Field centered on one cell; bone marrow smear: 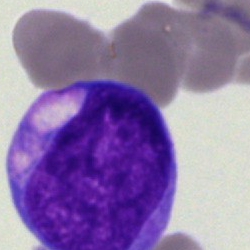Specimen: bone marrow aspirate smear.
Morphological class: blast cell.